Bone marrow smear: 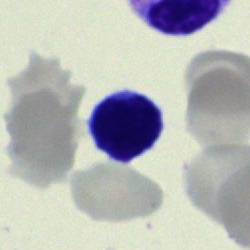 Q: What is shown here?
A: It is a lymphocyte.